Bone marrow aspirate smear; Pappenheim-stained: 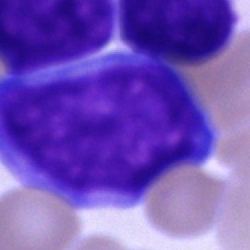 The classification is blast cell.